Bone marrow aspirate smear · 40× objective, oil immersion.
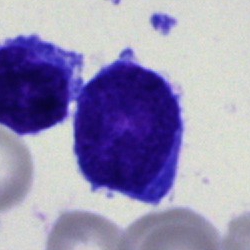Morphological class: blast.